250 by 250 pixels · bone marrow smear
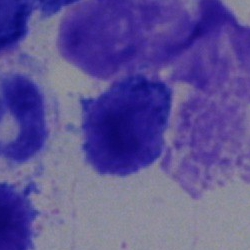

Morphological class — lymphocyte.